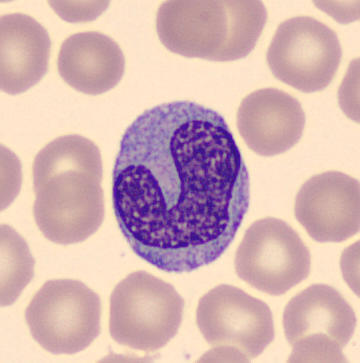

{"cell_type": "monocyte", "lineage": "myeloid"}

Acquisition: Peripheral blood smear.